Romanowsky-type stain · peripheral blood smear · image size 400×400: 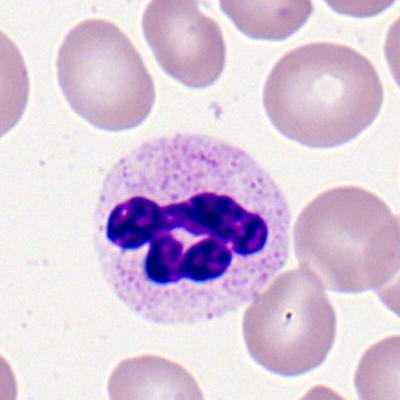Specimen: peripheral blood film.
Morphological class: polymorphonuclear neutrophil.
Lineage: myeloid.